Image size 250×250; bone marrow aspirate smear
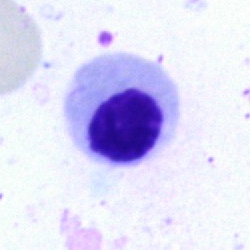{"cell_type": "nucleated red cell", "lineage": "erythroid"}